Bone marrow aspirate smear · May-Grünwald-Giemsa stain.
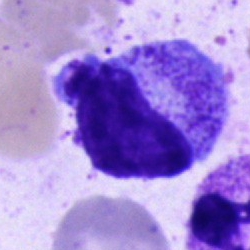Specimen: bone marrow smear.
Classification: promyelocyte.
Lineage: myeloid.